Bone marrow smear:
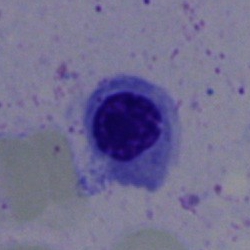Impression → erythroblast.